Bone marrow aspirate smear — 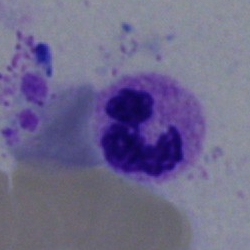 Showing a segmented neutrophil.